Bone marrow smear
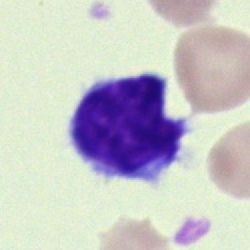

This is a lymphocyte.